May-Grünwald-Giemsa/Pappenheim stain. Bone marrow smear. Brightfield, 40× oil-immersion objective
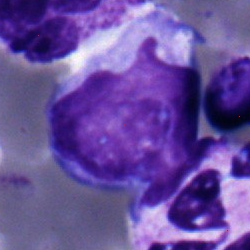This is a blast.